Bone marrow smear — 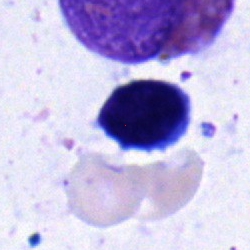

Cell at the center identified as a lymphocyte.